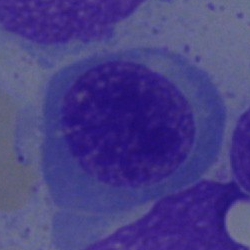
Morphological class: nucleated red blood cell.